Image size 250×250; bone marrow smear:
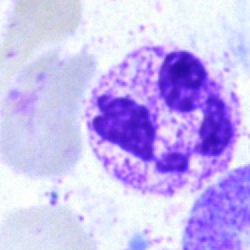
Q: Which cell type is shown here?
A: It is a neutrophil (segmented).